Bone marrow smear — 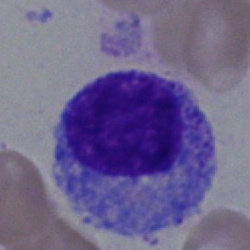

Q: What type of cell is this?
A: A myelocyte.